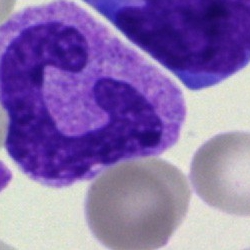 A polymorphonuclear neutrophil on a bone marrow smear.